40× objective, oil immersion; cell of interest centered in the field; bone marrow aspirate smear:
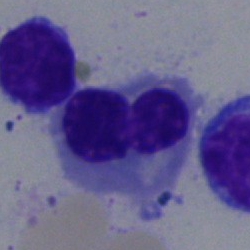
Q: What type of cell is this?
A: A normoblast.